Bone marrow smear
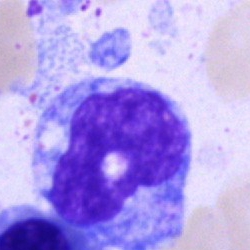
Specimen: bone marrow aspirate smear.
Classification: monocyte.